Bone marrow aspirate smear; brightfield microscopy, 40× oil immersion; MGG-stained
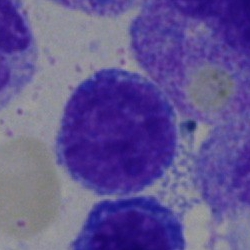

The morphological class is lymphocyte.